Bone marrow aspirate smear.
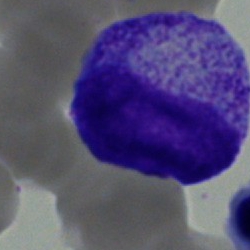
Specimen: bone marrow smear.
Classification: myelocyte.
Lineage: myeloid.